Bone marrow aspirate smear: 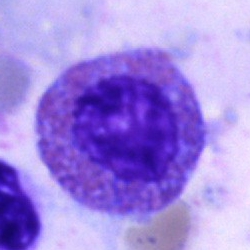Showing an eosinophil.